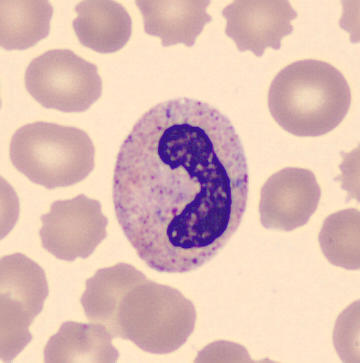 This is a band neutrophil.